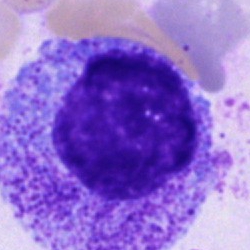
A promyelocyte.